Brightfield microscopy, 40× oil immersion; bone marrow aspirate smear — 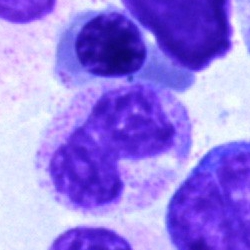

Morphology → band-form neutrophil.